Bone marrow smear. Cell of interest centered in the field: 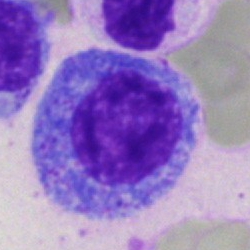Morphology — promyelocyte.